250×250; bone marrow aspirate smear — 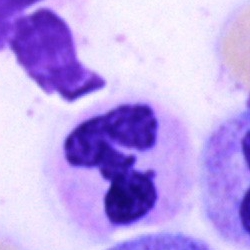
The cell shown is a polymorphonuclear neutrophil.